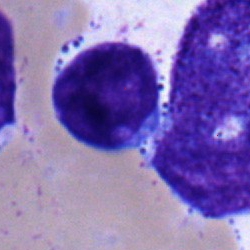

A lymphocyte.